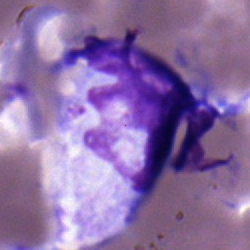 {"cell_type": "monocyte"}